Bone marrow smear:
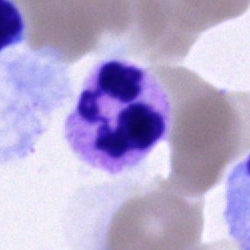

The classification is neutrophil (segmented).